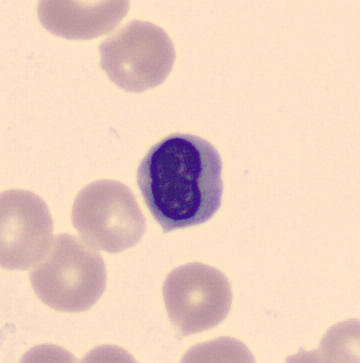

Classification = erythroblast.